Bone marrow aspirate smear — 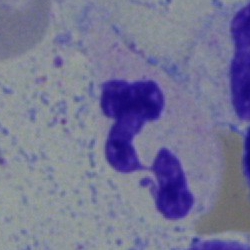Cell = neutrophil (segmented).